Bone marrow smear
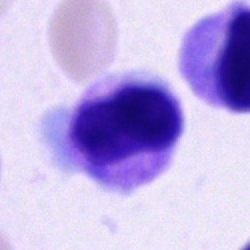

Classification — unidentifiable cell.